May-Grünwald-Giemsa/Pappenheim stain · bone marrow aspirate smear · cell of interest centered in the field — 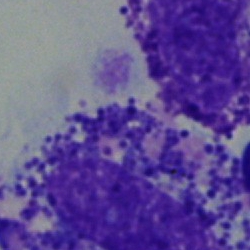Impression → other cell type.